Bone marrow smear.
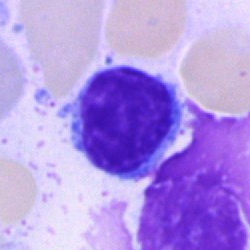 Classification = lymphocyte.